Bone marrow aspirate smear; cell of interest centered in the field.
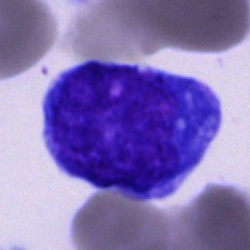The cell shown is a monocyte.